Bone marrow smear.
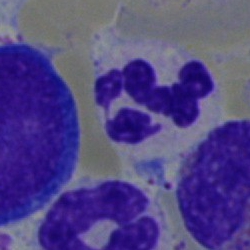
Impression — segmented neutrophil.